Bone marrow smear: 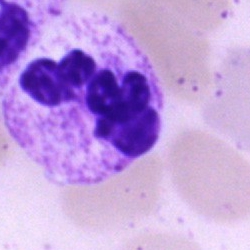
A segmented neutrophil.